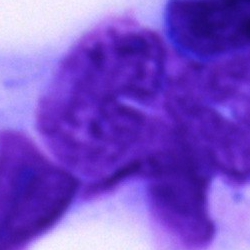An artifact on a bone marrow smear.